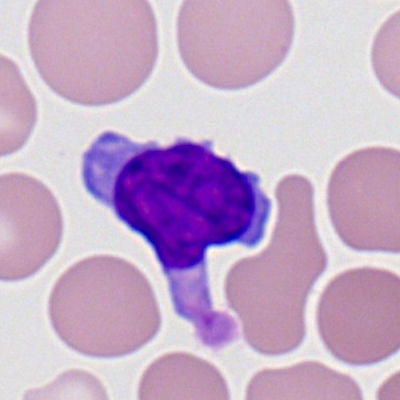 Single-cell crop from a peripheral blood smear: typical lymphocyte.